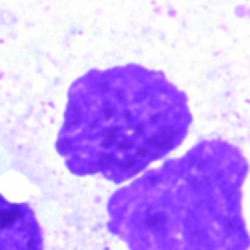

Q: What is shown here?
A: This is an artifact.